Bone marrow aspirate smear.
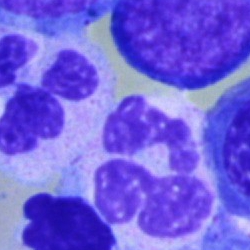

Q: Which cell type is shown here?
A: Polymorphonuclear neutrophil.